40× objective, oil immersion. Bone marrow aspirate smear
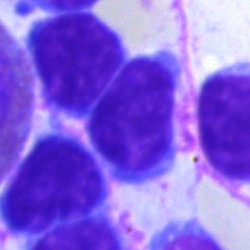Cell type = lymphocyte.